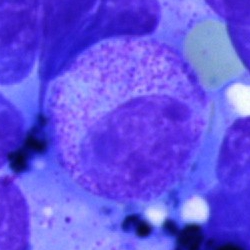

Single-cell crop from a bone marrow smear: myelocyte.